Bone marrow aspirate smear:
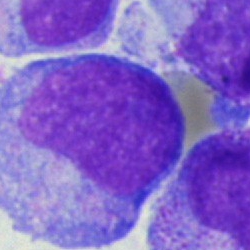Promyelocyte.